Bone marrow aspirate smear; brightfield microscopy, 40× oil immersion: 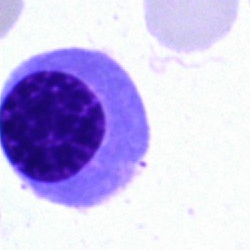 Nucleated red cell.